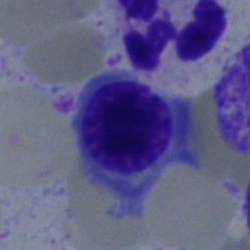 Cell = nucleated red blood cell.